Bone marrow smear.
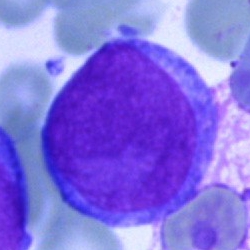 Blast cell.